Peripheral blood smear: 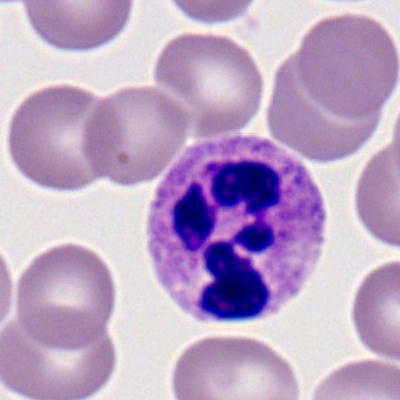Morphological class = polymorphonuclear neutrophil.